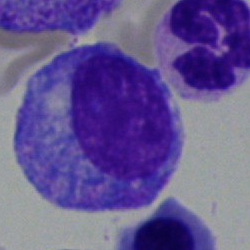
Morphology consistent with a promyelocyte.